Bone marrow smear. Single-cell crop
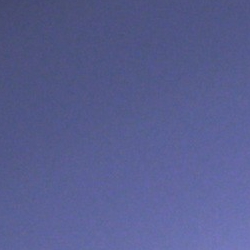

Showing an artifact.